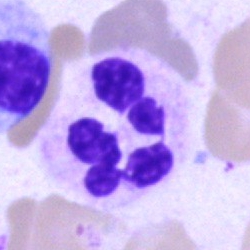
A polymorphonuclear neutrophil.